Bone marrow aspirate smear.
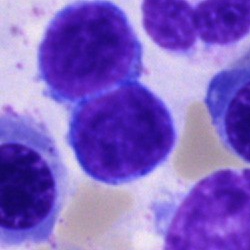 Morphology consistent with a lymphocyte.